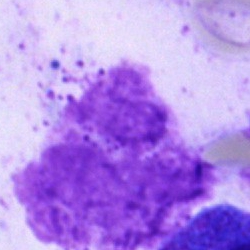Impression → artefact.